Brightfield, 40× oil-immersion objective. Bone marrow smear.
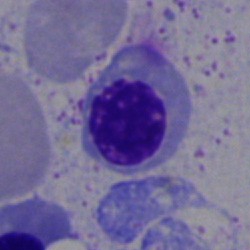
Cell type — normoblast.